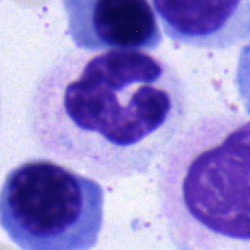 The cell type is neutrophil (segmented).